Bone marrow smear — 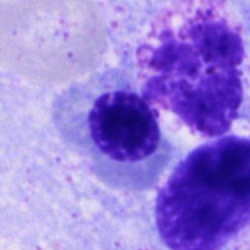Q: What is shown here?
A: It is a nucleated red cell.